Bone marrow aspirate smear; 250×250: 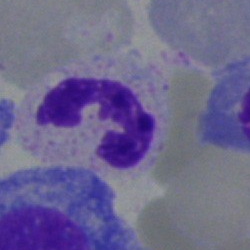

Specimen: bone marrow smear.
Classification: polymorphonuclear neutrophil.